Peripheral blood smear.
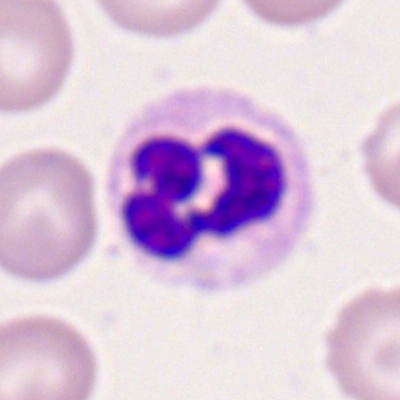

Morphology — neutrophil (segmented).